Bone marrow smear
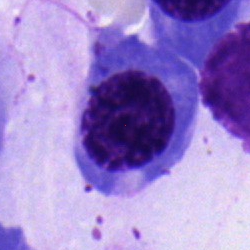
Specimen: bone marrow aspirate smear.
Cell: erythroblast.
Lineage: erythroid.